Bone marrow aspirate smear — 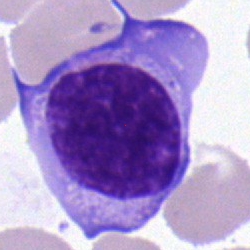

Cell type = lymphocyte.